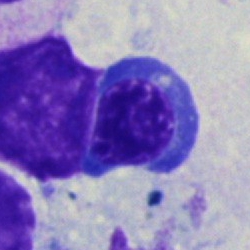 Q: Identify the cell.
A: It is a normoblast.